Bone marrow aspirate smear: 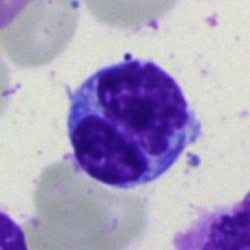
The cell shown is a monocyte.